Single-cell crop. Bone marrow aspirate smear. 250×250
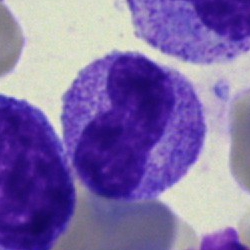

Impression → neutrophil (band).